Bone marrow smear. Brightfield microscopy, 40× oil immersion.
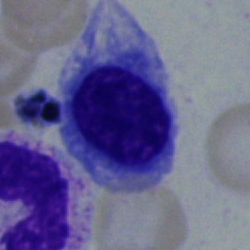 Specimen: bone marrow aspirate smear.
Morphological class: normoblast.